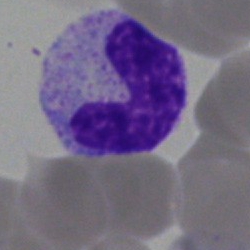
Specimen: bone marrow aspirate smear.
Classification: band neutrophil.